Bone marrow smear: 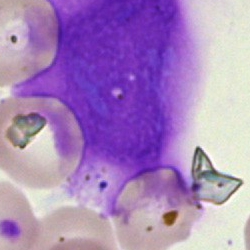Artifact.